250×250 · bone marrow smear: 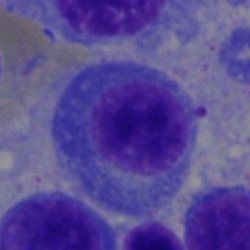A plasma cell.